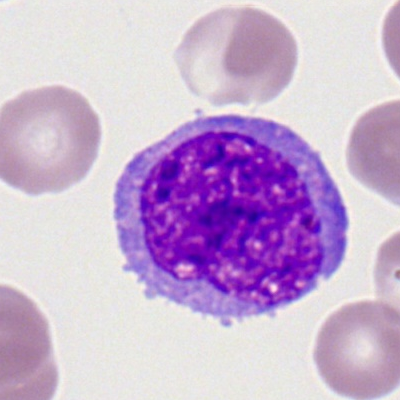
The cell shown is a monocyte.